Bone marrow smear:
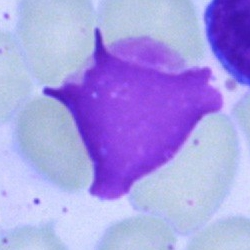

Specimen: bone marrow smear.
Classification: artifact.